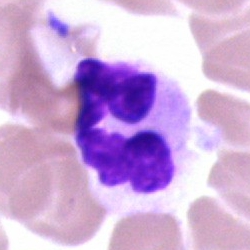
Specimen: bone marrow smear.
Classification: segmented neutrophil.
Lineage: myeloid.